MGG-stained · bone marrow smear:
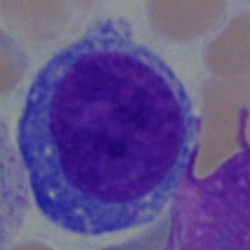

Classification: blast cell.